Bone marrow smear. Pappenheim-stained.
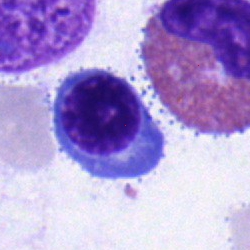
Classification = erythroblast.